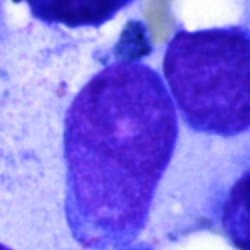

Bone marrow aspirate smear, cell at the center — unidentifiable cell.